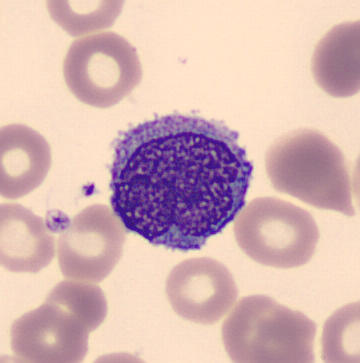

Cell: monocyte. Image: Peripheral blood smear.